40× oil immersion; bone marrow smear.
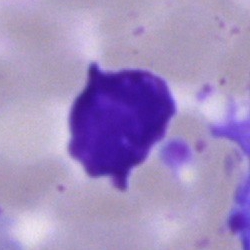 Cell at the center identified as an artifact.